Bone marrow aspirate smear; field centered on one cell
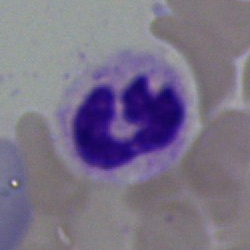Morphological class — neutrophil (segmented).